Bone marrow aspirate smear
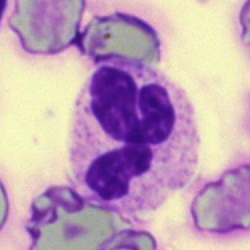 Cell = segmented neutrophil.